Brightfield, 40× oil-immersion objective. Bone marrow smear. May-Grünwald-Giemsa stain
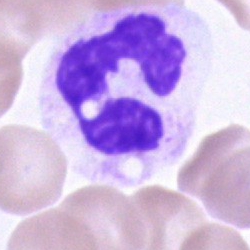

Specimen: bone marrow smear.
Classification: polymorphonuclear neutrophil.
Lineage: myeloid.